Bone marrow aspirate smear · Pappenheim-stained · 250 by 250 pixels
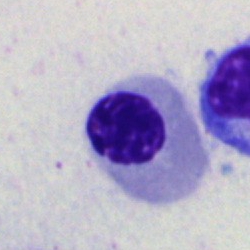 Q: What is the morphological classification of this cell?
A: An erythroblast.